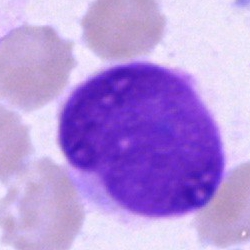 The classification is artifact.